Bone marrow aspirate smear — 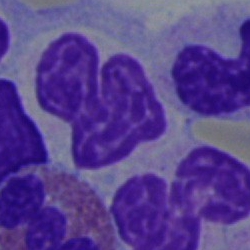 Q: Identify the cell.
A: A neutrophil (segmented).